Image size 250×250 · brightfield microscopy, 40× oil immersion · bone marrow smear: 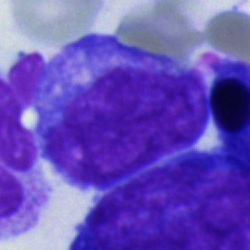The cell shown is a blast.